Bone marrow aspirate smear. Pappenheim-stained: 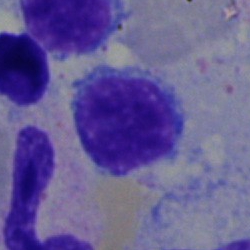 Q: What is the morphological classification of this cell?
A: Lymphocyte.